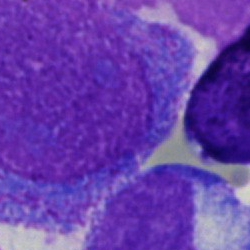A promyelocyte.